Bone marrow smear — 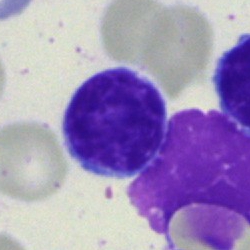 Q: What is the morphological classification of this cell?
A: It is a lymphocyte.